Bone marrow aspirate smear; 250×250 px; field centered on one cell:
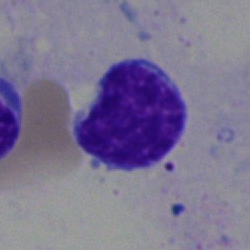
Morphology consistent with a lymphocyte.